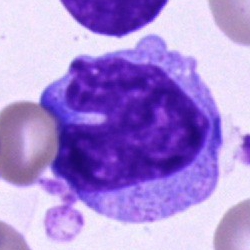This is a monocyte.